Bone marrow smear
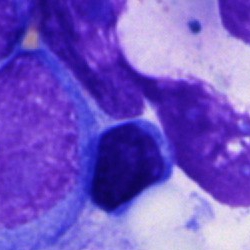Unidentifiable cell.